Peripheral blood film: 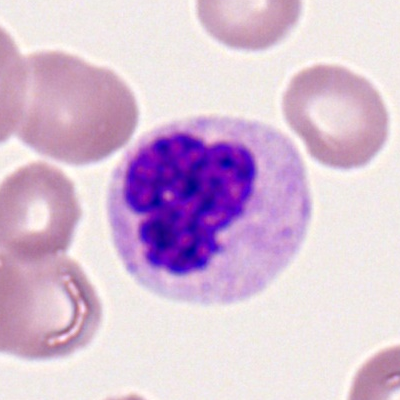 Classification = polymorphonuclear neutrophil.